Brightfield microscopy, 40× oil immersion · bone marrow smear · 250×250.
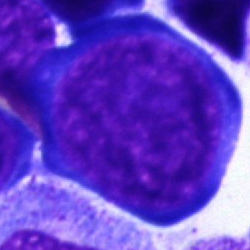
Classification — pronormoblast.